Pappenheim-stained; bone marrow aspirate smear — 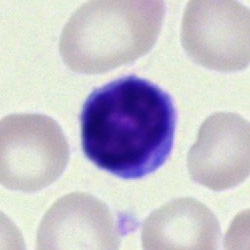 Classification = lymphocyte.